Bone marrow aspirate smear — 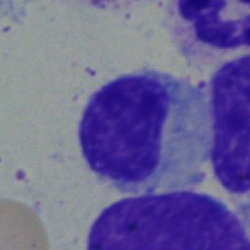 This is a lymphocyte.